250×250 px; bone marrow smear: 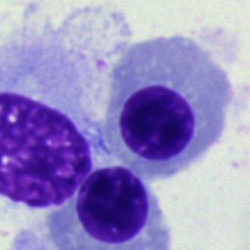 The cell type is nucleated red cell.